Bone marrow smear
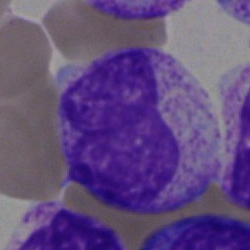 Morphology → myelocyte.